Bone marrow smear; MGG-stained; field centered on one cell.
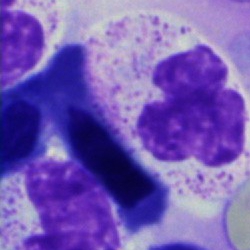Cell type: segmented neutrophil.